250 by 250 pixels · cell of interest centered in the field · bone marrow smear.
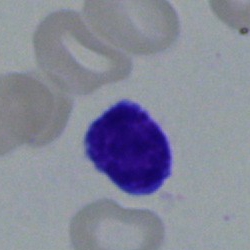Cell type: lymphocyte.